Bone marrow aspirate smear: 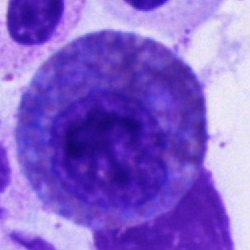
Cell type — eosinophilic granulocyte.